Bone marrow aspirate smear; 40× objective, oil immersion.
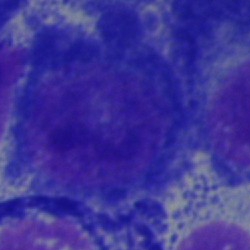Showing a plasma cell.